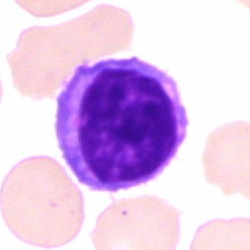Cell — lymphocyte.